Single-cell crop; bone marrow aspirate smear
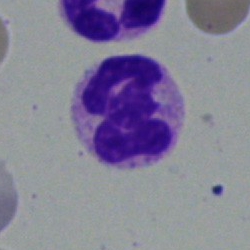Morphological class — polymorphonuclear neutrophil.